Bone marrow smear · field centered on one cell:
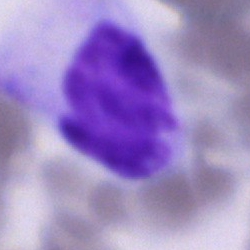
Morphology consistent with an unidentifiable cell.